Peripheral blood film.
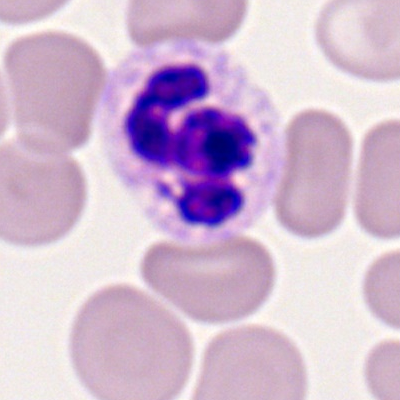{"cell_type": "segmented neutrophil", "lineage": "myeloid"}